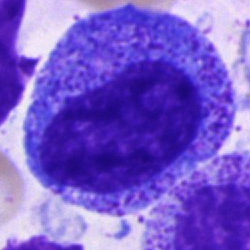Specimen: bone marrow aspirate smear.
Morphological class: promyelocyte.